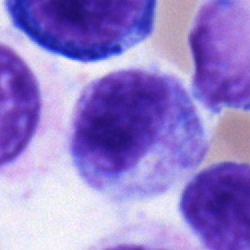 Q: What is shown here?
A: A myelocyte.